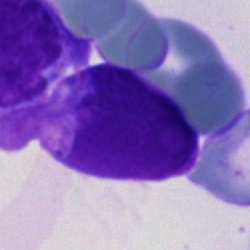
Cell type — blast.